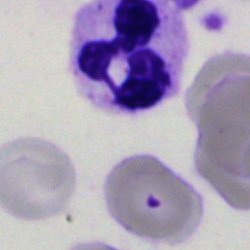

A neutrophil (segmented) on a bone marrow smear.